Field centered on one cell; bone marrow smear
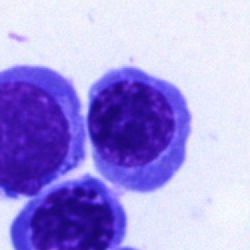
The cell shown is an erythroblast.